Bone marrow smear: 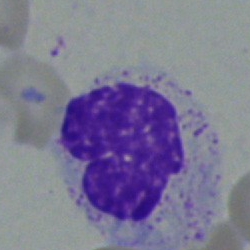
Morphological class = neutrophil (segmented).